Cell of interest centered in the field. Bone marrow smear. Image size 250×250: 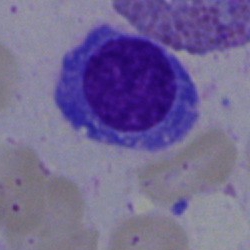 Morphology — plasma cell.